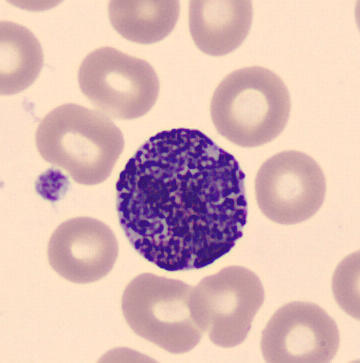
The classification is basophilic granulocyte.